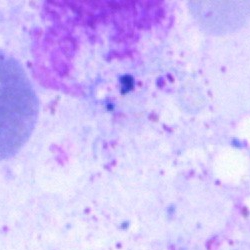

Q: What is shown here?
A: It is an artifact.